Bone marrow aspirate smear — 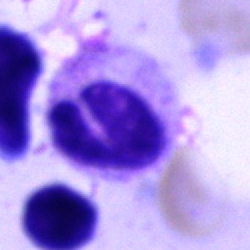
Specimen: bone marrow smear.
Cell: segmented neutrophil.
Lineage: myeloid.